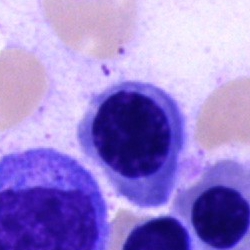

A nucleated red cell on a bone marrow smear.